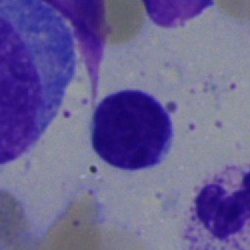
Specimen: bone marrow smear.
Cell: lymphocyte.
Lineage: lymphoid.